Bone marrow aspirate smear; brightfield, 40× oil-immersion objective — 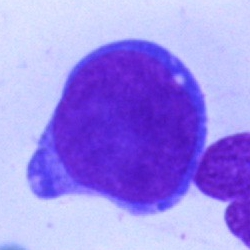 Impression → blast.